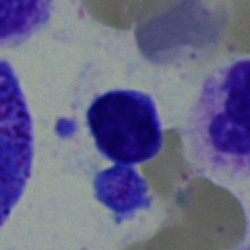 Showing a lymphocyte.